Bone marrow smear:
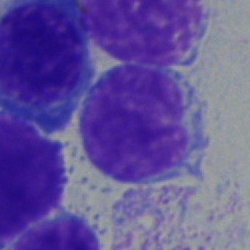 Morphology — lymphocyte.